Bone marrow aspirate smear
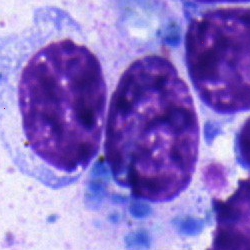
Q: Which cell type is shown here?
A: It is a lymphocyte.